Bone marrow smear; 40× oil immersion: 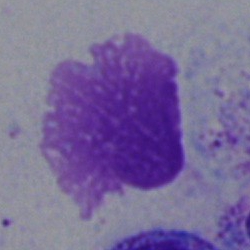 Artifact.